Bone marrow aspirate smear · 250×250 px · May-Grünwald-Giemsa stain: 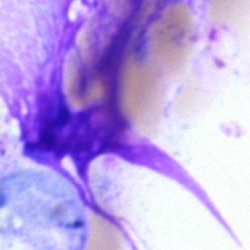

Q: What is shown here?
A: An artifact.